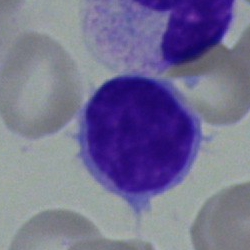 Lymphocyte.